40× objective, oil immersion. Bone marrow smear — 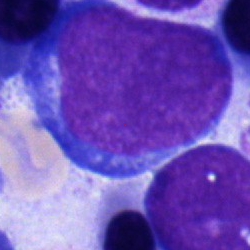
The cell is proerythroblast.